250×250 px. Bone marrow aspirate smear
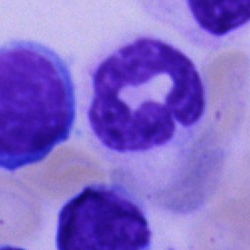
Morphology consistent with a segmented neutrophil.